Bone marrow smear.
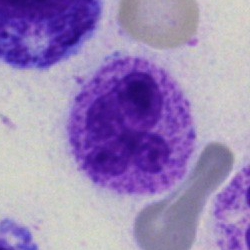This is a polymorphonuclear neutrophil.